Bone marrow aspirate smear:
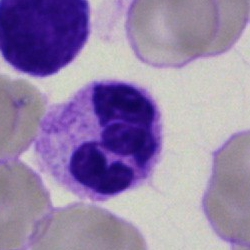Specimen: bone marrow smear.
Classification: neutrophil (segmented).
Lineage: myeloid.